Bone marrow aspirate smear.
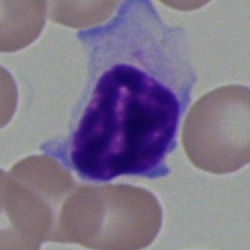 Morphological class — lymphocyte.